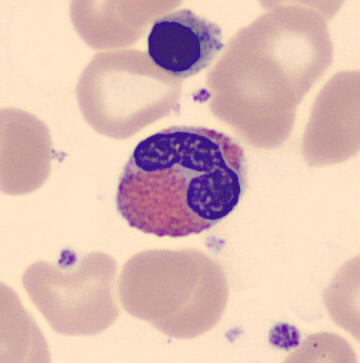 This is an eosinophilic granulocyte. Peripheral blood film.